Bone marrow smear
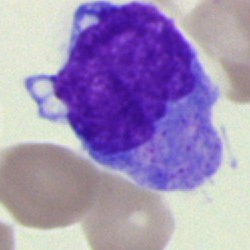 Cell — monocyte.